Peripheral blood smear. Cell of interest centered in the field. 400 by 400 pixels
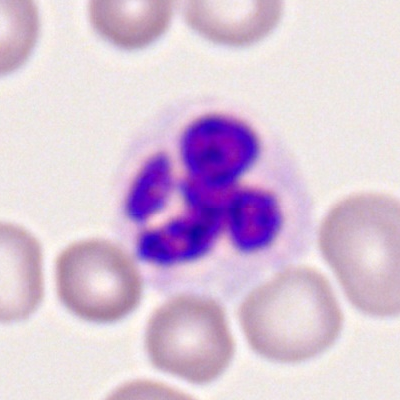 Q: What cell is this?
A: Polymorphonuclear neutrophil.